Bone marrow aspirate smear:
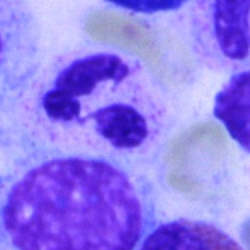The cell shown is a segmented neutrophil.